Bone marrow aspirate smear — 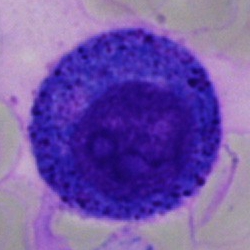
Q: Which cell type is shown here?
A: Pronormoblast.